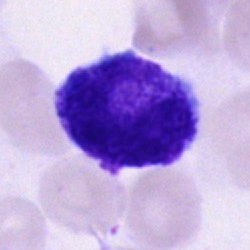Specimen: bone marrow aspirate smear.
Classification: unidentifiable cell.